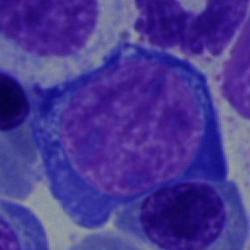Classification = pronormoblast.